Bone marrow smear:
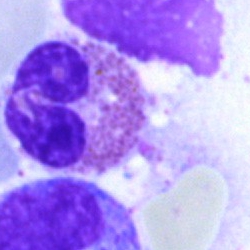

An eosinophilic granulocyte.